Bone marrow smear.
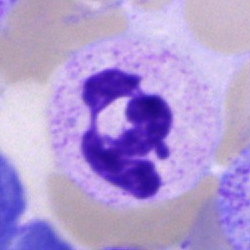
Specimen: bone marrow aspirate smear.
Cell: segmented neutrophil.
Lineage: myeloid.